Peripheral blood film; image size 400×400:
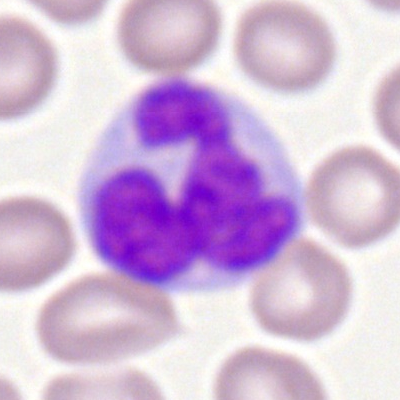
Cell type = monocyte.